Bone marrow smear:
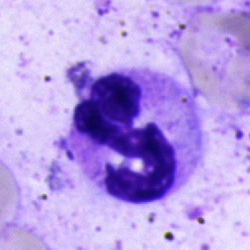Classification: neutrophil (segmented).